Bone marrow smear — 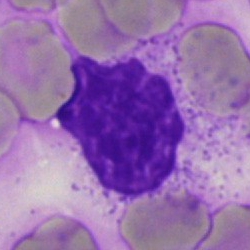 Q: What is shown here?
A: Artefact.